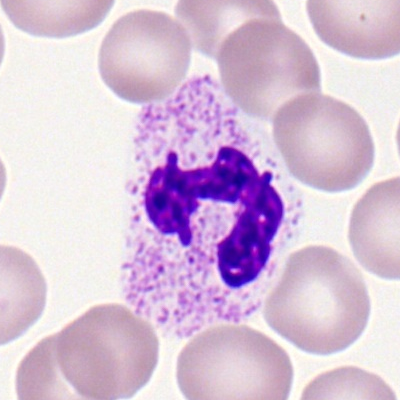Q: Identify the cell.
A: Segmented neutrophil.